Romanowsky-stained · peripheral blood smear: 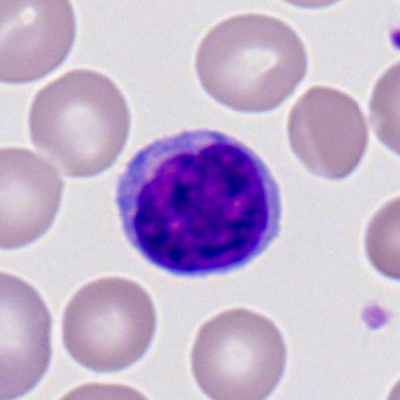This is a lymphocyte.